Brightfield, 40× oil-immersion objective · bone marrow smear · field centered on one cell.
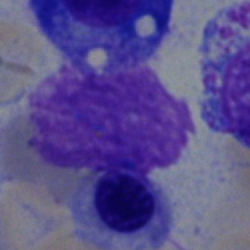Specimen: bone marrow smear.
Cell: nucleated red cell.
Lineage: erythroid.